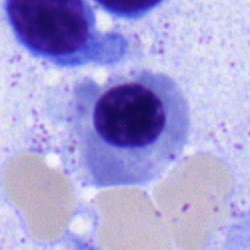 The cell shown is a normoblast.